Single-cell crop. Peripheral blood film: 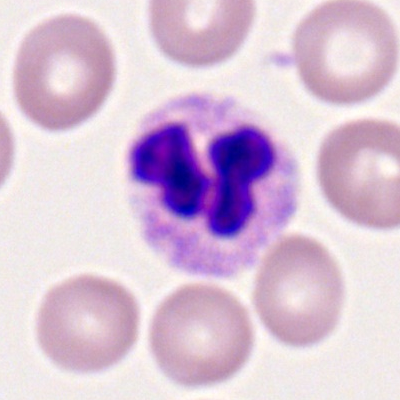

Classification: polymorphonuclear neutrophil.